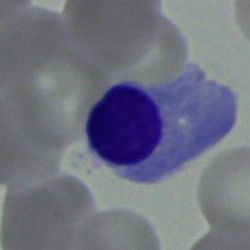 Specimen: bone marrow smear.
Morphological class: erythroblast.